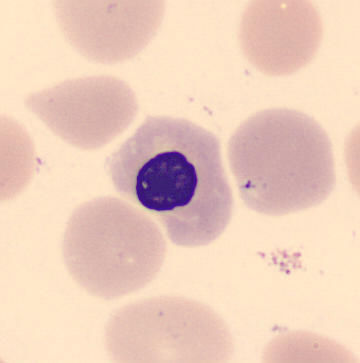
Morphology → normoblast.

Peripheral blood film.